Bone marrow aspirate smear; field centered on one cell; image size 250×250.
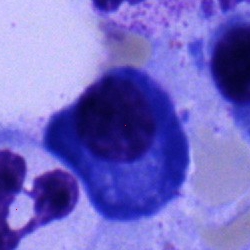
Impression → plasmacyte.